250 by 250 pixels · bone marrow smear:
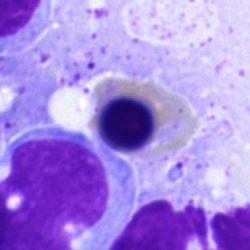Q: What cell is this?
A: This is an erythroblast.